Cell of interest centered in the field; bone marrow aspirate smear; Pappenheim-stained.
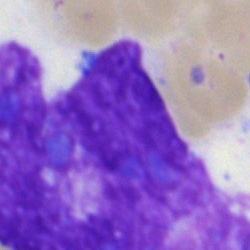Specimen: bone marrow aspirate smear.
Morphological class: artefact.